250×250 · bone marrow aspirate smear.
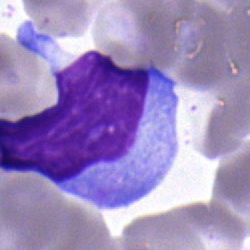Cell — lymphocyte.